40× objective, oil immersion · bone marrow aspirate smear — 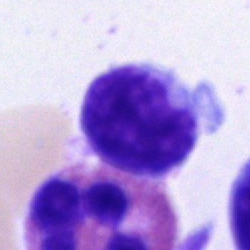

Q: What is the morphological classification of this cell?
A: A lymphocyte.